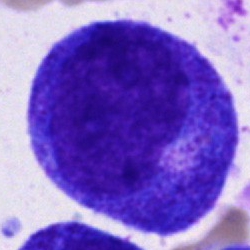Morphological class = progranulocyte.